MGG-stained; bone marrow aspirate smear.
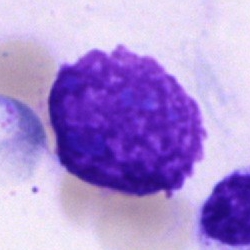
Cell at the center identified as an artefact.